400×400 px · single-cell crop · peripheral blood film
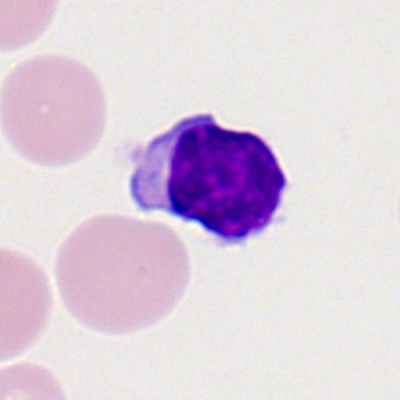Morphology → typical lymphocyte.